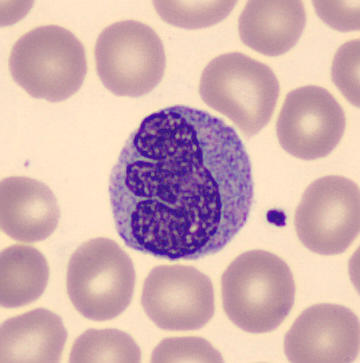
Preparation: Cell of interest centered in the field · peripheral blood smear.

Impression → monocyte.